Cell of interest centered in the field; bone marrow smear — 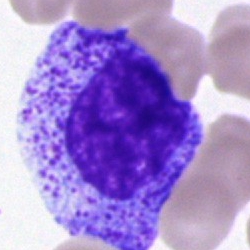

Cell at the center identified as a myelocyte.